Bone marrow aspirate smear: 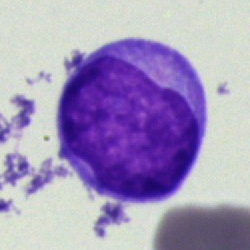
Cell type = blast.